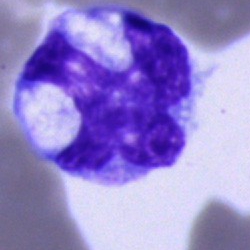 Q: Which cell type is shown here?
A: It is a monocyte.